Bone marrow smear. Cropped around one cell
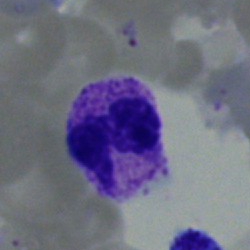
Morphology — segmented neutrophil.